Bone marrow smear
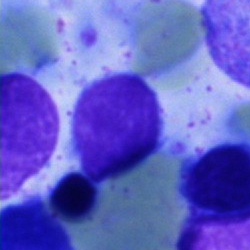
Morphology consistent with a lymphocyte.